Bone marrow aspirate smear. Brightfield microscopy, 40× oil immersion
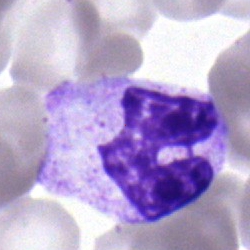Morphology → polymorphonuclear neutrophil.